Brightfield microscopy, 40× oil immersion. Bone marrow aspirate smear — 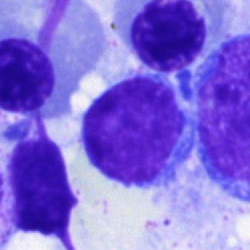The cell shown is a lymphocyte.